Brightfield microscopy, 40× oil immersion · bone marrow aspirate smear.
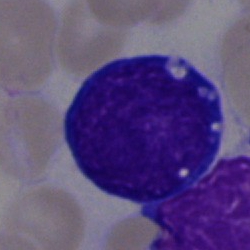Showing a blast.